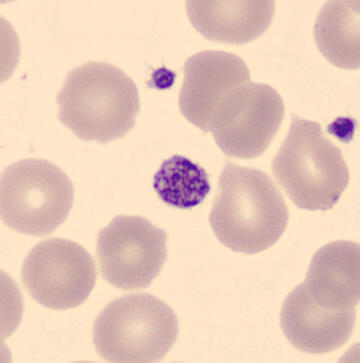 Morphology consistent with a platelet. Image: Peripheral blood smear; 360 by 363 pixels; imaged on a CellaVision DM96 analyser.